Bone marrow aspirate smear
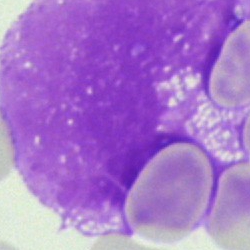Q: What is shown here?
A: Artefact.